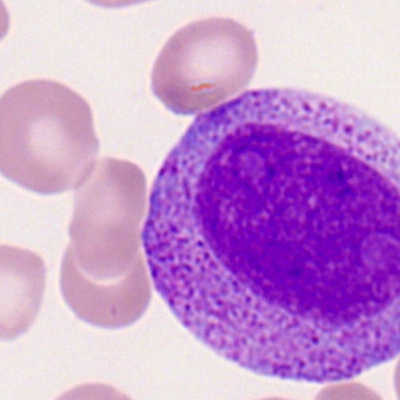
The cell shown is a promyelocyte.